Peripheral blood smear — 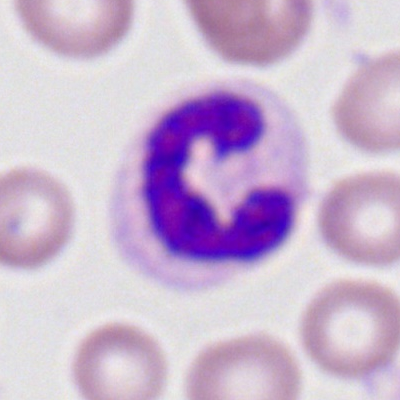
Morphological class: segmented neutrophil.